Bone marrow aspirate smear · image size 250×250 · May-Grünwald-Giemsa stain:
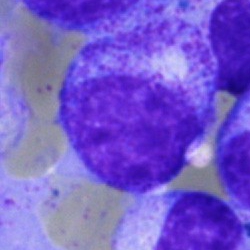

Specimen: bone marrow aspirate smear.
Classification: myelocyte.